Bone marrow aspirate smear:
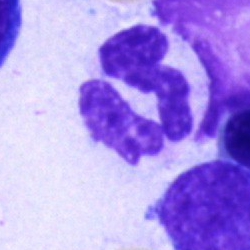Morphology consistent with a segmented neutrophil.